Bone marrow aspirate smear — 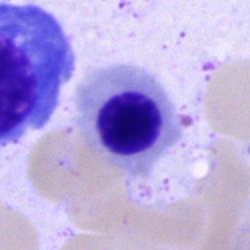

The classification is nucleated red blood cell.